Bone marrow smear: 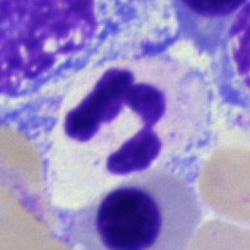

Specimen: bone marrow aspirate smear.
Cell type: polymorphonuclear neutrophil.